Bone marrow aspirate smear — 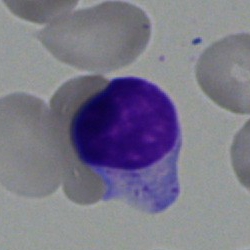Morphology consistent with a lymphocyte.